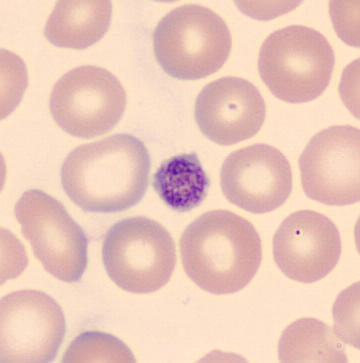

Image: Peripheral blood smear.

Q: What is shown here?
A: A thrombocyte.